250×250 px; bone marrow smear:
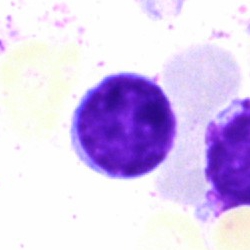Showing a lymphocyte.